Bone marrow aspirate smear:
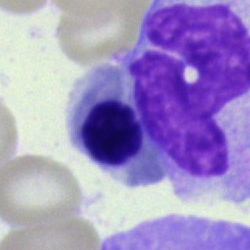
Morphological class: nucleated red cell.